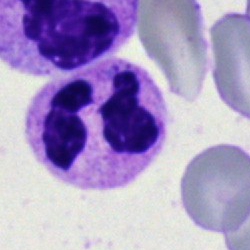A polymorphonuclear neutrophil on a bone marrow smear.